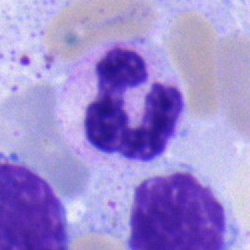

Cell — neutrophil (segmented).